Bone marrow aspirate smear
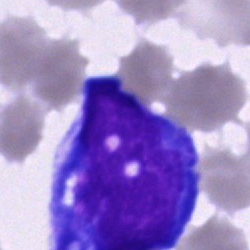Specimen: bone marrow aspirate smear.
Classification: blast.